Brightfield microscopy, 40× oil immersion. Bone marrow aspirate smear: 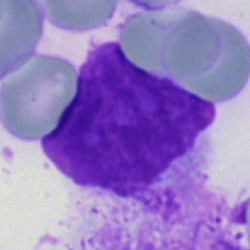

A blast.